Bone marrow smear:
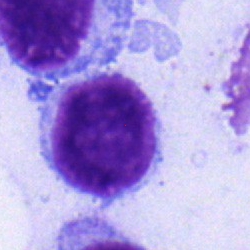The cell is lymphocyte.